Bone marrow aspirate smear · Pappenheim-stained.
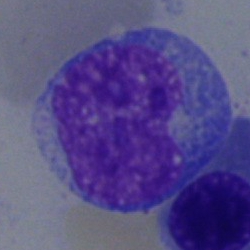 {"cell_type": "blast"}